Bone marrow smear.
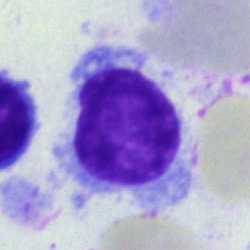 Specimen: bone marrow aspirate smear.
Cell type: hairy cell.